Bone marrow smear — 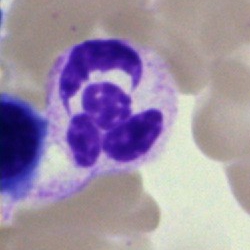 Polymorphonuclear neutrophil.